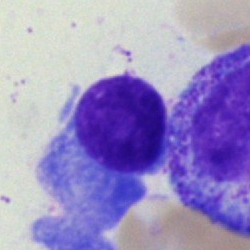 Showing a plasma cell.